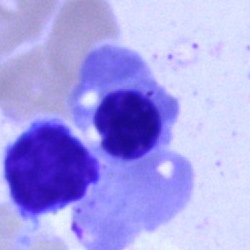
Classification: normoblast.